Bone marrow smear. Cropped around one cell — 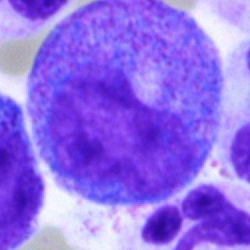Classification = promyelocyte.